Peripheral blood film: 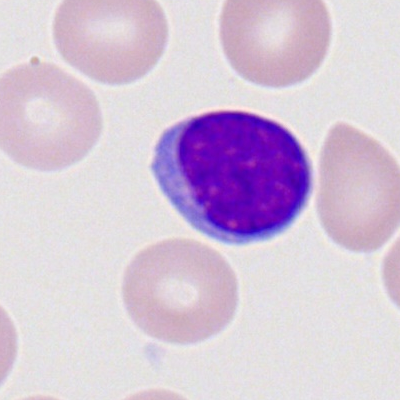
Q: What type of cell is this?
A: It is a typical lymphocyte.